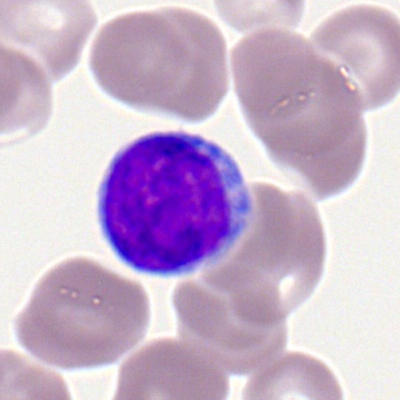
{"cell_type": "lymphocyte"}